Bone marrow aspirate smear. May-Grünwald-Giemsa/Pappenheim stain:
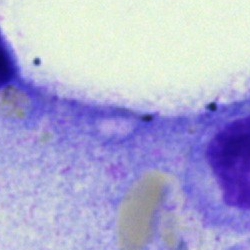 Specimen: bone marrow aspirate smear.
Cell type: artefact.